Bone marrow aspirate smear — 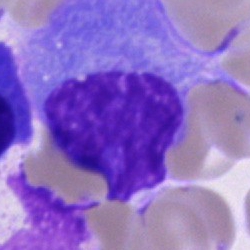

Morphology consistent with a plasmacyte.